Bone marrow smear
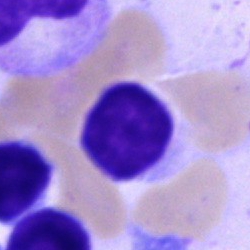 Morphological class — lymphocyte.